250 by 250 pixels; bone marrow aspirate smear; cropped around one cell:
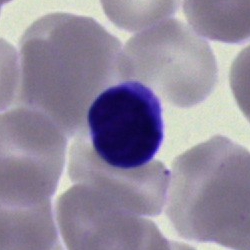Morphology consistent with a lymphocyte.